250 by 250 pixels; bone marrow aspirate smear; cell of interest centered in the field:
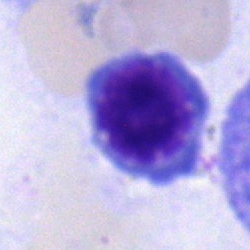
Specimen: bone marrow aspirate smear.
Morphological class: erythroblast.
Lineage: erythroid.